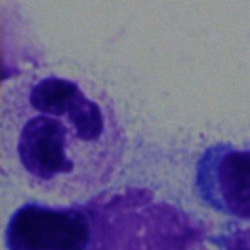
A polymorphonuclear neutrophil on a bone marrow smear.